Bone marrow aspirate smear · image size 250×250 — 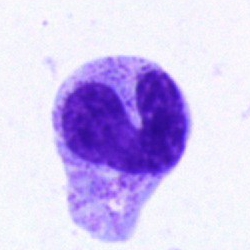 Cell at the center identified as a band-form neutrophil.